250×250 px. Bone marrow smear. Brightfield microscopy, 40× oil immersion — 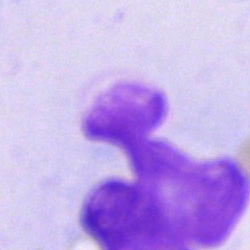
{"cell_type": "artefact"}